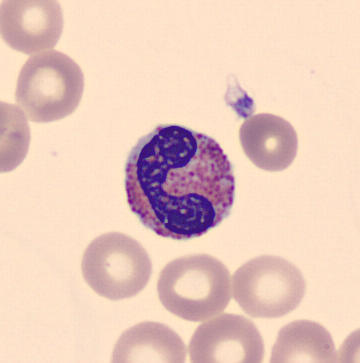Q: What cell is this?
A: It is an eosinophilic granulocyte.
Preparation: Peripheral blood film; single-cell crop.